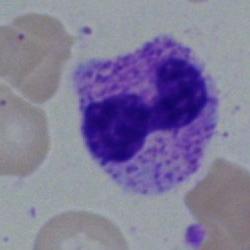Q: Identify the cell.
A: This is a neutrophil (band).